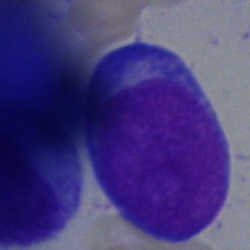

Cell type — blast cell.